Bone marrow aspirate smear; cropped around one cell — 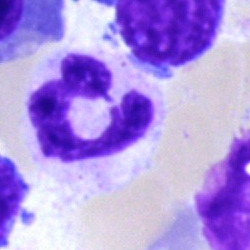{"cell_type": "polymorphonuclear neutrophil", "lineage": "myeloid"}